Bone marrow smear
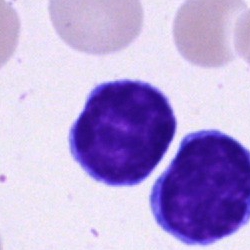 Specimen: bone marrow aspirate smear.
Cell: lymphocyte.
Lineage: lymphoid.